Bone marrow aspirate smear.
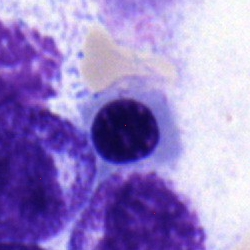
Morphology consistent with an erythroblast.